Bone marrow smear · single-cell crop — 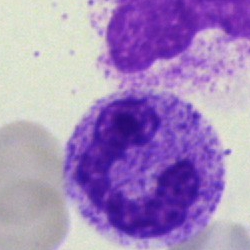
Q: What cell is this?
A: Neutrophil (band).